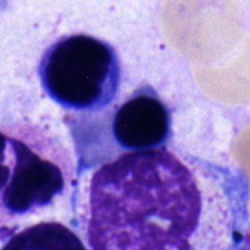 {"cell_type": "neutrophil (segmented)", "lineage": "myeloid"}